Peripheral blood smear — 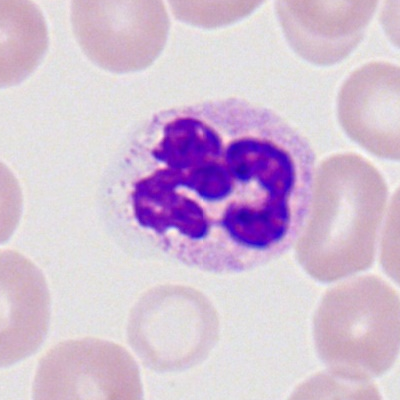Cell at the center identified as a polymorphonuclear neutrophil.